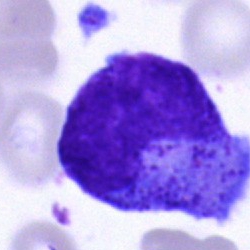 A promyelocyte.